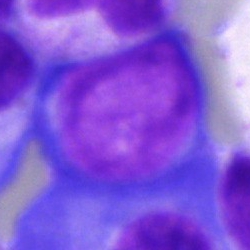 Q: Which cell type is shown here?
A: A pronormoblast.